Bone marrow smear
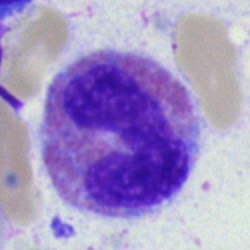

Q: What is the morphological classification of this cell?
A: An eosinophilic granulocyte.